Bone marrow aspirate smear: 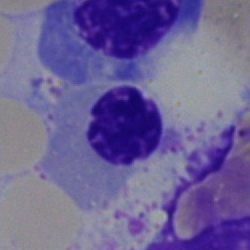
Showing a nucleated red blood cell.